400 by 400 pixels; peripheral blood smear — 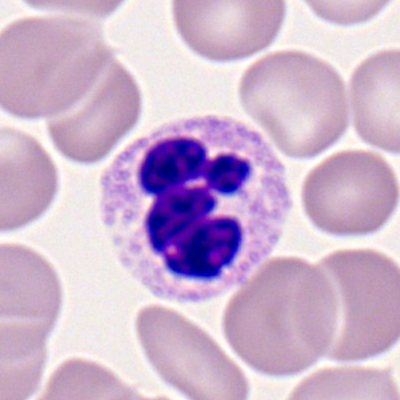Q: What type of cell is this?
A: Polymorphonuclear neutrophil.